Single-cell crop. Bone marrow aspirate smear. Image size 250×250:
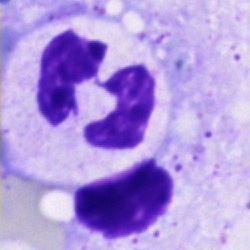 Cell — segmented neutrophil.